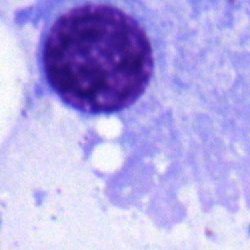
Bone marrow smear showing a plasma cell.